Peripheral blood film
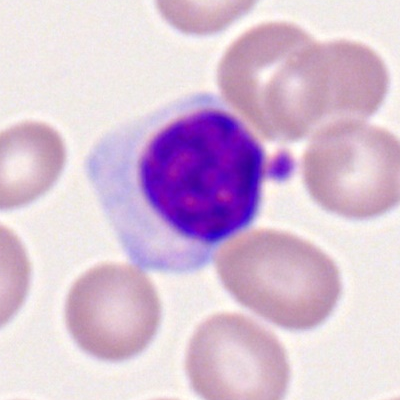 Lymphocyte.